Bone marrow smear: 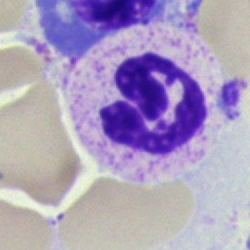 Morphology → segmented neutrophil.